Peripheral blood smear — 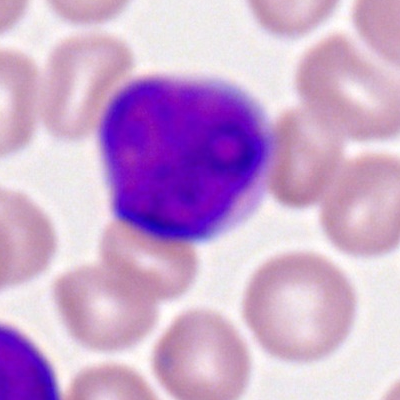 The cell type is myeloid blast.